Bone marrow smear. May-Grünwald-Giemsa/Pappenheim stain. 250 by 250 pixels — 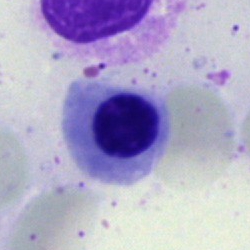This is a normoblast.